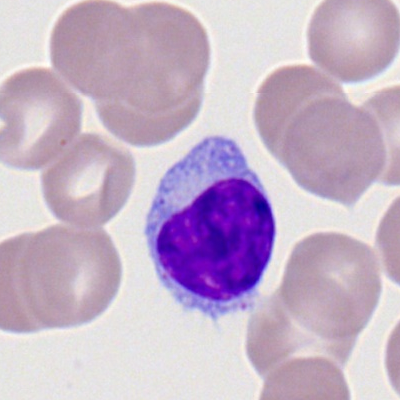 Cell type = lymphocyte.